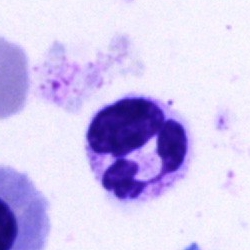Single-cell crop from a bone marrow smear: segmented neutrophil.